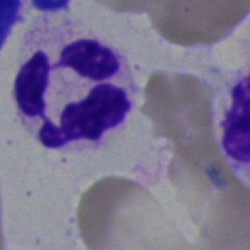 Q: What is the morphological classification of this cell?
A: This is a neutrophil (segmented).